Bone marrow aspirate smear: 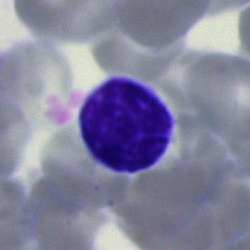

A lymphocyte.